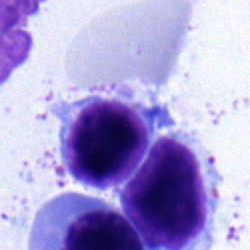

Showing a lymphocyte.